40× objective, oil immersion · bone marrow aspirate smear.
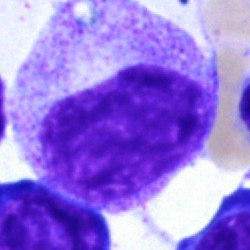 Myelocyte.